Bone marrow smear · cell of interest centered in the field · MGG-stained
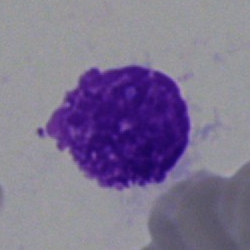

Cell = artifact.